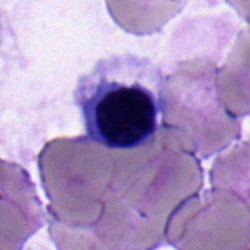
Classification: normoblast.